Bone marrow smear.
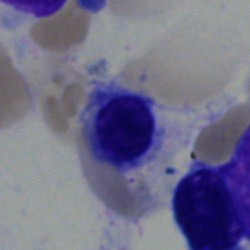
Q: What cell is this?
A: This is a normoblast.